Bone marrow aspirate smear.
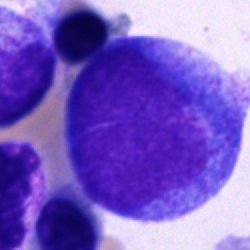
Cell at the center identified as a progranulocyte.